Bone marrow smear: 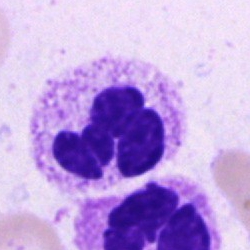
Showing a segmented neutrophil.